MGG-stained; bone marrow aspirate smear; cell of interest centered in the field.
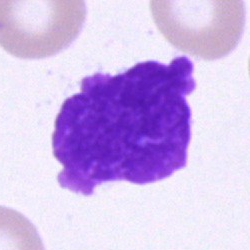Morphological class = artifact.